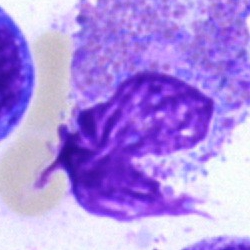
Q: What is shown here?
A: It is an artifact.